Bone marrow smear · brightfield microscopy, 40× oil immersion:
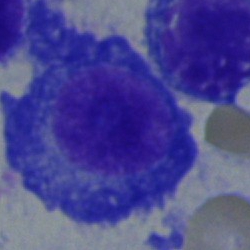Cell type = plasma cell.